Peripheral blood film. 100× objective, oil immersion. Image size 400×400
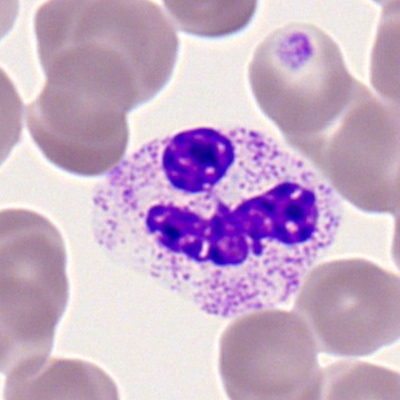Cell type — polymorphonuclear neutrophil.